Bone marrow aspirate smear
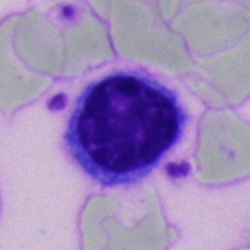
Classification = lymphocyte.